40× objective, oil immersion. Bone marrow smear. Pappenheim-stained:
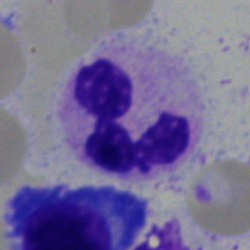

Q: What type of cell is this?
A: It is a polymorphonuclear neutrophil.